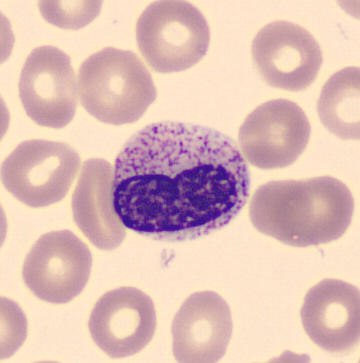 Acquisition: Cropped around one cell. Peripheral blood smear. 360 by 363 pixels.

Morphology → metamyelocyte.